250×250 px. Bone marrow smear: 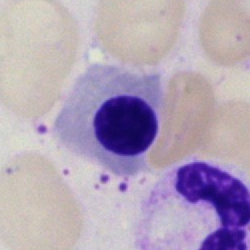

Specimen: bone marrow aspirate smear.
Morphological class: nucleated red cell.